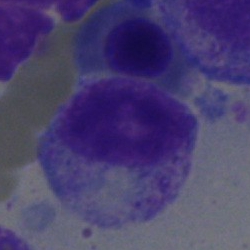Impression → myelocyte.